Bone marrow aspirate smear
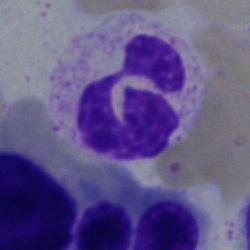

This is a polymorphonuclear neutrophil.